May-Grünwald-Giemsa stain; 250×250 px; bone marrow smear
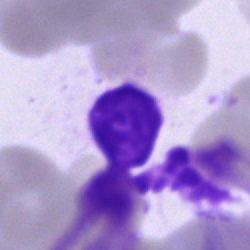
Q: Identify the cell.
A: This is an unidentifiable cell.